Bone marrow aspirate smear; 250×250 px; brightfield, 40× oil-immersion objective: 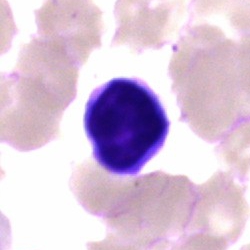
A plasmacyte.